Bone marrow aspirate smear. Brightfield, 40× oil-immersion objective.
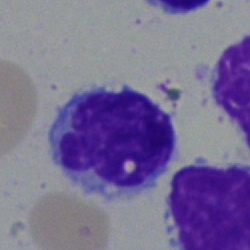Q: What is shown here?
A: A lymphocyte.